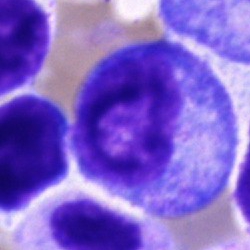
Morphology consistent with a promyelocyte.